MGG-stained. Bone marrow smear. Image size 250×250 — 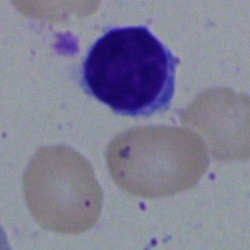 Cell type = lymphocyte.